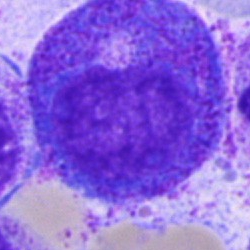 Q: What type of cell is this?
A: This is a promyelocyte.